Bone marrow aspirate smear
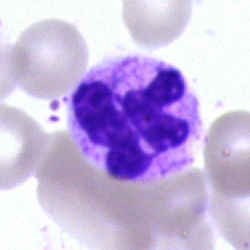

Specimen: bone marrow smear.
Cell: polymorphonuclear neutrophil.
Lineage: myeloid.